250×250; MGG-stained; bone marrow aspirate smear.
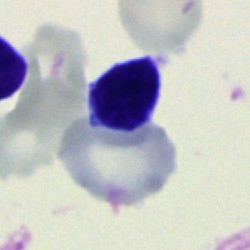 This is a lymphocyte.